Single-cell crop · 40× objective, oil immersion · bone marrow smear
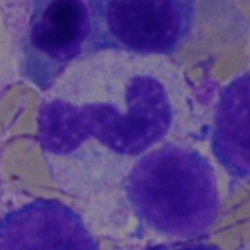

Q: What is shown here?
A: It is a polymorphonuclear neutrophil.